Bone marrow smear
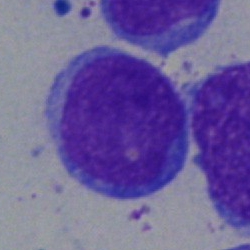 The cell shown is a blast.